250×250 px; bone marrow smear — 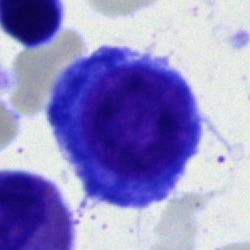Specimen: bone marrow smear.
Cell: proerythroblast.
Lineage: erythroid.